Bone marrow aspirate smear.
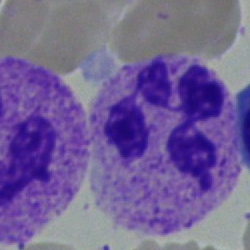

Impression — segmented neutrophil.